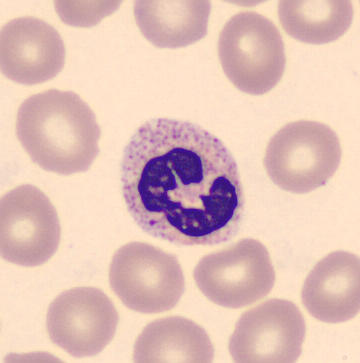 Peripheral blood smear. Cropped around one cell.
{"cell_type": "segmented neutrophil"}